Brightfield, 40× oil-immersion objective; cell of interest centered in the field; bone marrow aspirate smear — 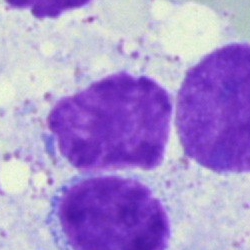

Morphological class: artifact.